Bone marrow smear; cropped around one cell:
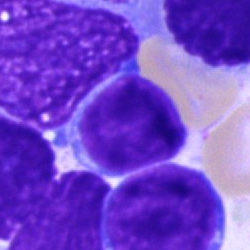Lymphocyte.